Bone marrow smear: 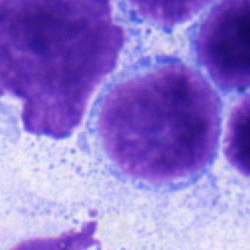

A lymphocyte.